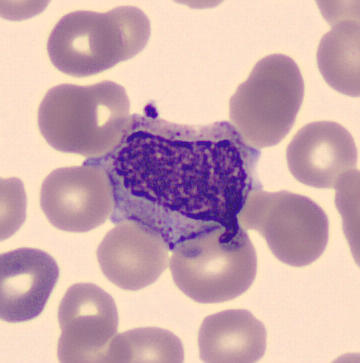
Morphology → myelocyte.

Peripheral blood film.